Bone marrow smear; 250×250.
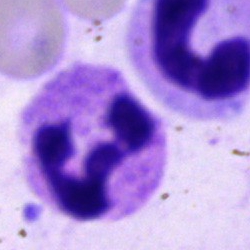A neutrophil (segmented).